Peripheral blood smear:
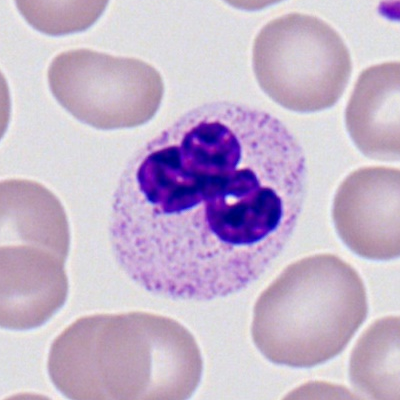

Morphological class — segmented neutrophil.